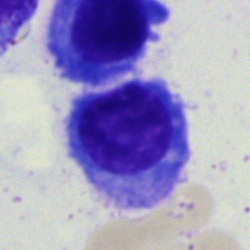

Specimen: bone marrow smear.
Morphological class: plasmacyte.